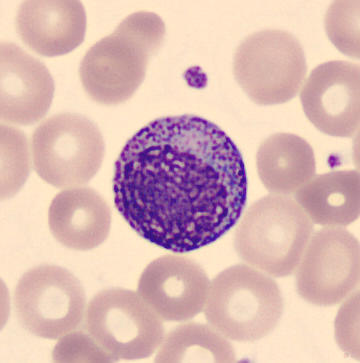
{"cell_type": "myelocyte", "lineage": "myeloid"} Preparation: 360×363 px; peripheral blood smear.